Bone marrow aspirate smear:
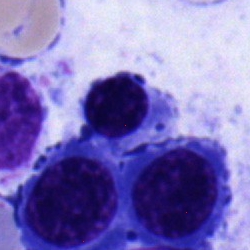
Cell type: nucleated red blood cell.